250×250 px. Bone marrow aspirate smear. Field centered on one cell — 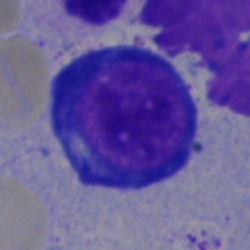

Q: What cell is this?
A: It is a proerythroblast.